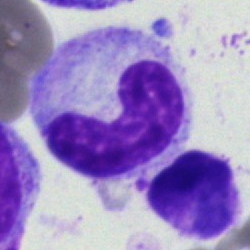 Classification: neutrophil (band).